Brightfield microscopy, 40× oil immersion; MGG-stained; bone marrow aspirate smear — 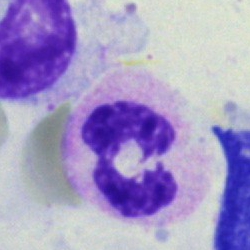 Classification = segmented neutrophil.